Bone marrow aspirate smear
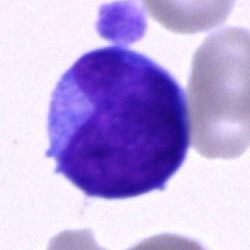 This is a blast cell.